May-Grünwald-Giemsa/Pappenheim stain; bone marrow smear — 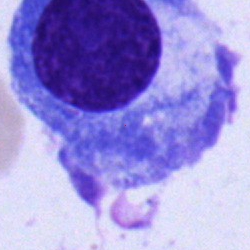The cell type is plasmacyte.